Peripheral blood film — 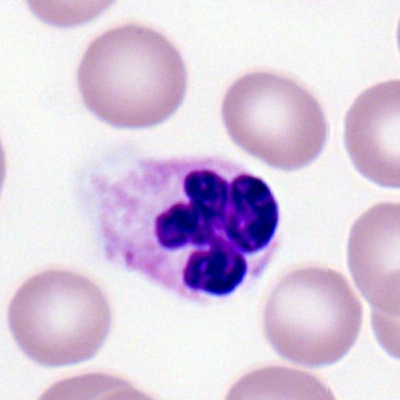

Specimen: peripheral blood smear.
Cell type: neutrophil (segmented).